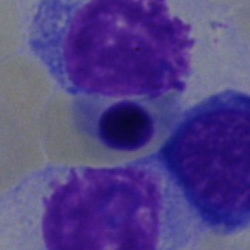
Showing a nucleated red blood cell.